Bone marrow smear. MGG-stained. 250×250
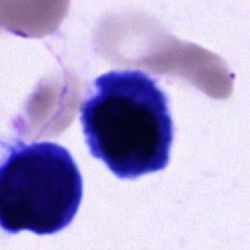

Cell: unidentifiable cell.